Bone marrow aspirate smear; 40× objective, oil immersion
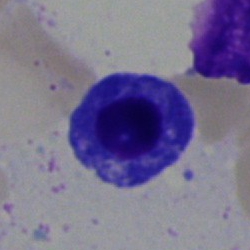 Cell at the center identified as a plasmacyte.